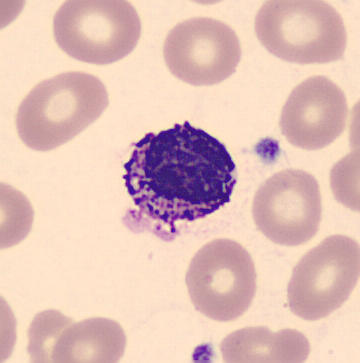 Q: Which cell type is shown here?
A: A basophil.